Bone marrow smear · May-Grünwald-Giemsa stain
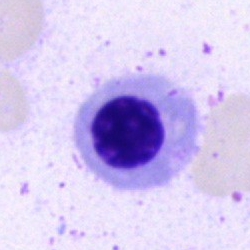 Q: What type of cell is this?
A: It is a nucleated red blood cell.